Bone marrow aspirate smear.
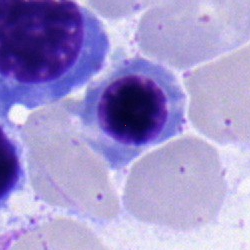

Normoblast.